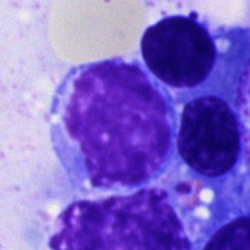 Lymphocyte.